Bone marrow aspirate smear. MGG-stained: 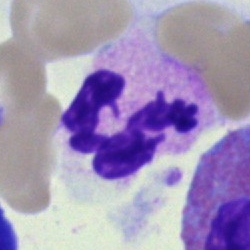

Specimen: bone marrow smear.
Classification: segmented neutrophil.
Lineage: myeloid.